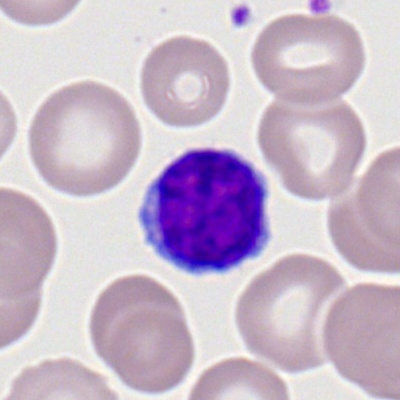 {"cell_type": "lymphocyte", "lineage": "lymphoid"}